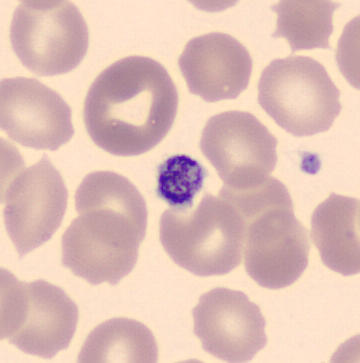
Preparation: Peripheral blood smear.
Cell type — platelet.